Cell of interest centered in the field · 250×250 px · bone marrow aspirate smear — 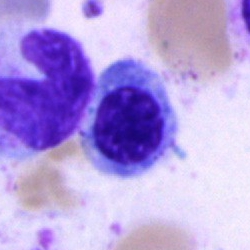Q: What is shown here?
A: Nucleated red cell.